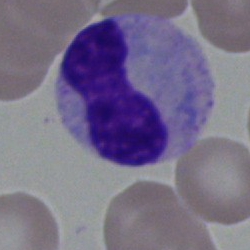{"cell_type": "neutrophil (band)", "lineage": "myeloid"}